Single-cell crop. MGG-stained. Bone marrow smear: 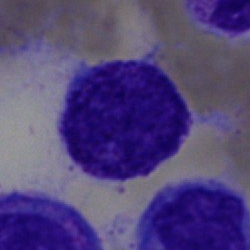

Cell: blast.